250 by 250 pixels. Bone marrow aspirate smear. 40× objective, oil immersion
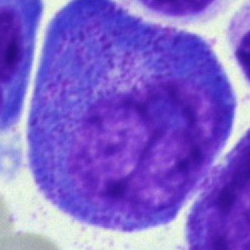 Progranulocyte.